Bone marrow smear. May-Grünwald-Giemsa/Pappenheim stain:
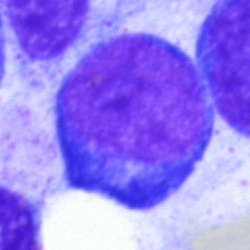
A proerythroblast.